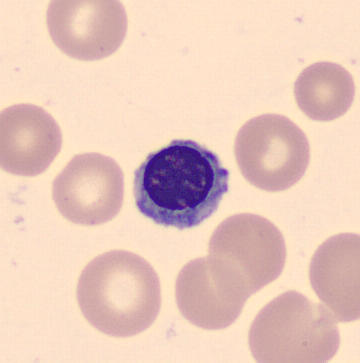

The morphological class is normoblast.